Bone marrow smear — 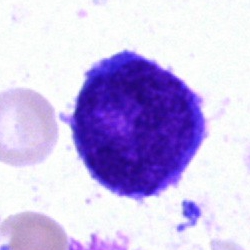The cell shown is a blast.